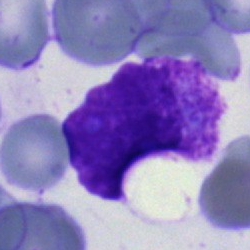

Specimen: bone marrow smear.
Morphological class: artefact.